Bone marrow smear
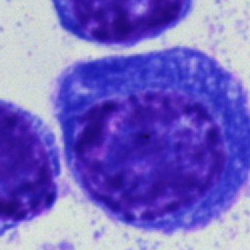 Cell type — plasma cell.